Peripheral blood film.
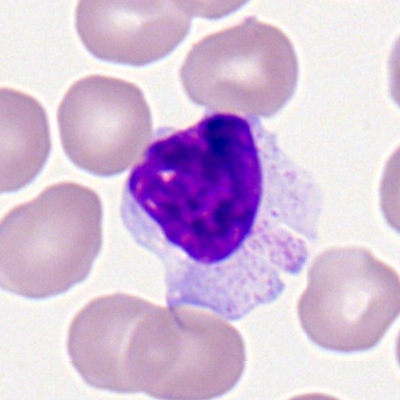
Cell at the center identified as a lymphocyte.